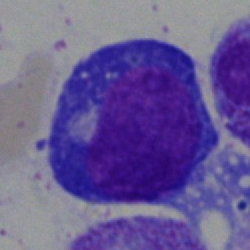

Specimen: bone marrow smear.
Cell: nucleated red blood cell.
Lineage: erythroid.